Bone marrow aspirate smear — 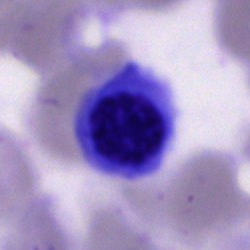
The cell type is erythroblast.